Bone marrow smear
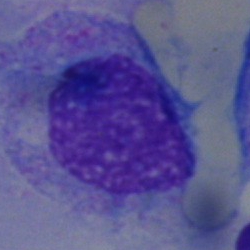 Specimen: bone marrow smear.
Classification: myelocyte.
Lineage: myeloid.